Bone marrow aspirate smear · Pappenheim-stained · single-cell crop.
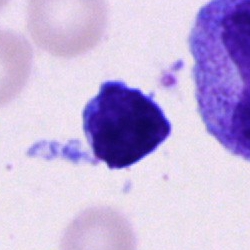
Q: Which cell type is shown here?
A: It is a lymphocyte.